Pappenheim-stained. Bone marrow aspirate smear. 40× objective, oil immersion.
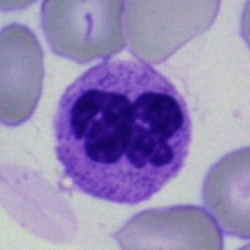
The cell shown is a neutrophil (segmented).